Bone marrow aspirate smear: 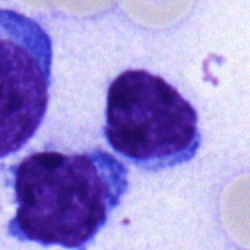Impression → lymphocyte.